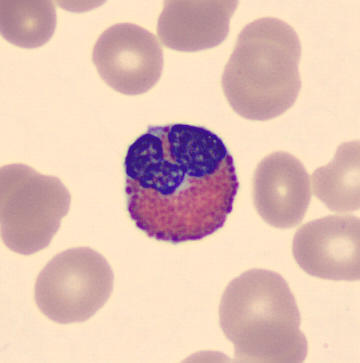 Eosinophil.

Image: Peripheral blood film.